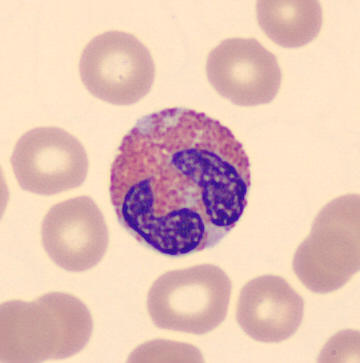
Morphological class = eosinophilic granulocyte.
Peripheral blood smear · field centered on one cell.